250 by 250 pixels · bone marrow smear · May-Grünwald-Giemsa stain:
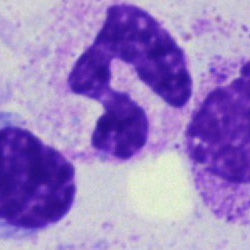 This is a segmented neutrophil.